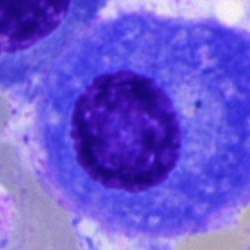

Q: Which cell type is shown here?
A: Plasmacyte.